Pappenheim-stained. Bone marrow aspirate smear. 250×250 px.
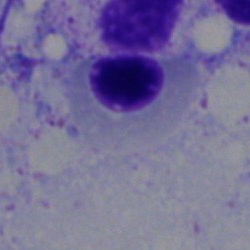

Classification — normoblast.